Bone marrow smear; single-cell crop — 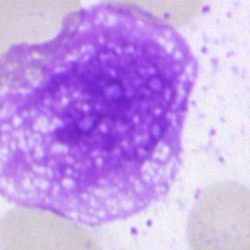Classification: artefact.